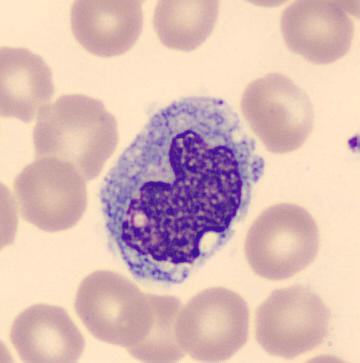Cell = monocyte.